Bone marrow smear; MGG-stained — 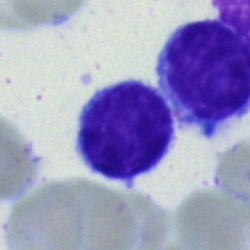Showing a lymphocyte.